Peripheral blood smear.
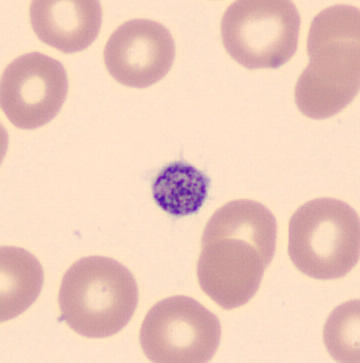Platelet (thrombocyte).